40× objective, oil immersion. Cropped around one cell. Bone marrow aspirate smear — 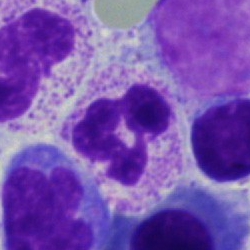 Specimen: bone marrow smear.
Classification: polymorphonuclear neutrophil.